Bone marrow smear
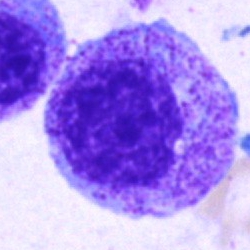Cell type = promyelocyte.